Bone marrow smear.
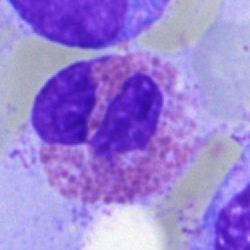Cell = eosinophilic granulocyte.